Bone marrow smear.
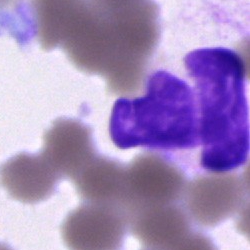 Q: What is shown here?
A: It is an artefact.